Cell of interest centered in the field · bone marrow smear:
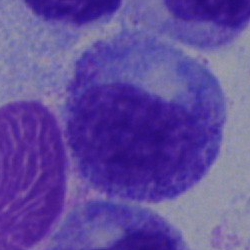The morphological class is myelocyte.